Bone marrow smear · MGG-stained · 250×250
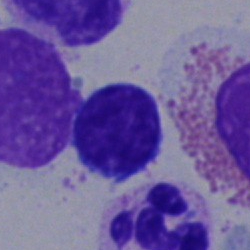 Impression → lymphocyte.